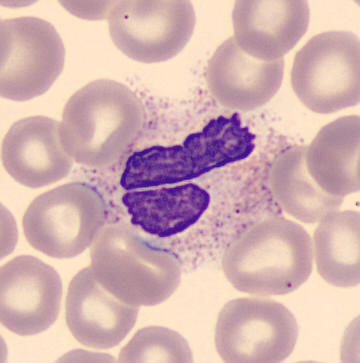Cell at the center identified as a neutrophil (segmented).

May Grünwald-Giemsa stain; peripheral blood film.